Bone marrow smear.
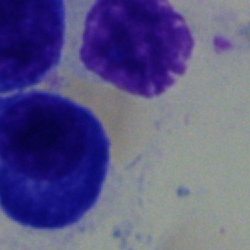

Morphology → plasma cell.